Peripheral blood smear — 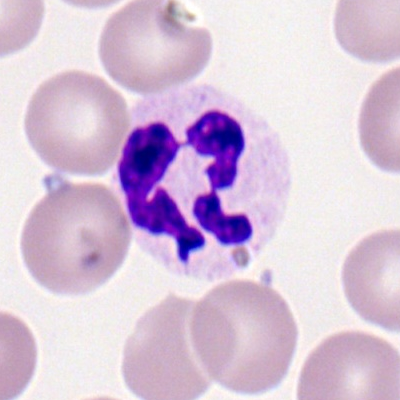Specimen: peripheral blood film.
Classification: segmented neutrophil.
Lineage: myeloid.